Peripheral blood film:
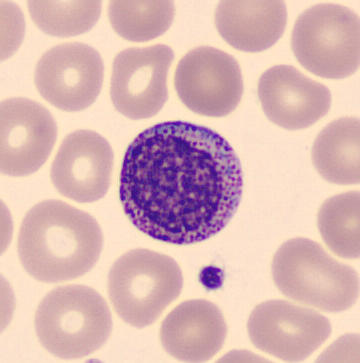Showing a myelocyte.